Bone marrow smear. May-Grünwald-Giemsa stain — 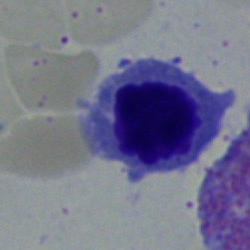 Classification: normoblast.